Bone marrow aspirate smear — 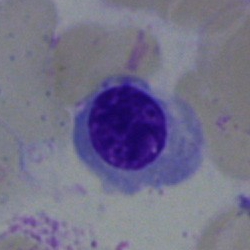

A normoblast.